Peripheral blood smear:
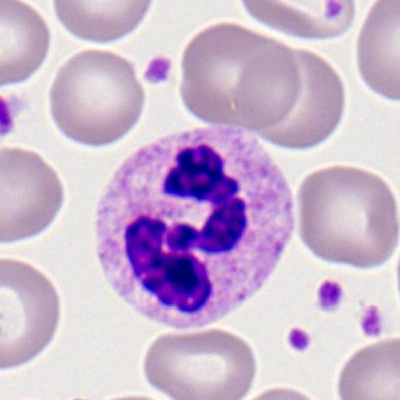Morphology consistent with a polymorphonuclear neutrophil.